May-Grünwald-Giemsa/Pappenheim stain; bone marrow smear:
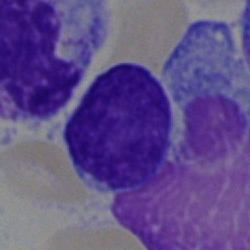
Cell at the center identified as a lymphocyte.